Automated cell imaging (CellaVision DM96); peripheral blood film:
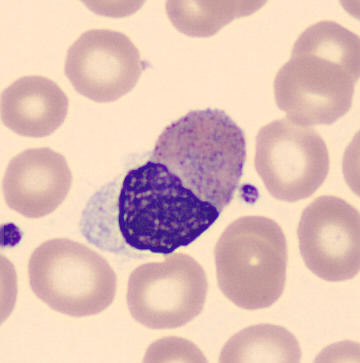
Morphology consistent with a metamyelocyte.